Bone marrow smear — 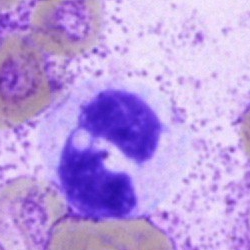
Q: What is the morphological classification of this cell?
A: Segmented neutrophil.